Bone marrow smear. Cropped around one cell — 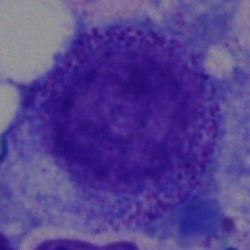Classification: promyelocyte.